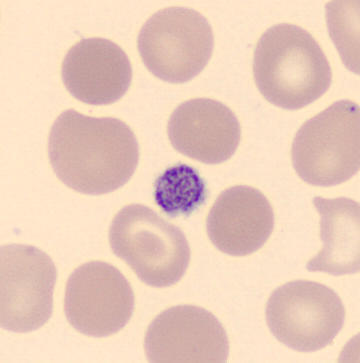

Acquisition: Peripheral blood smear. The classification is thrombocyte.